Bone marrow smear — 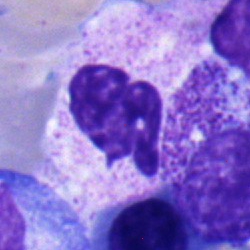A segmented neutrophil.